360 by 363 pixels; peripheral blood film; May Grünwald-Giemsa stain — 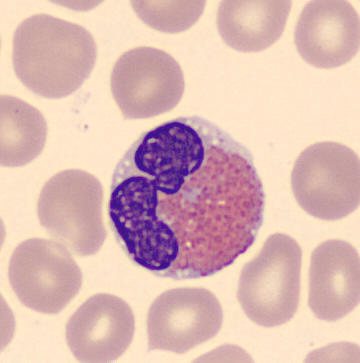
Cell type — eosinophil.